Field centered on one cell; bone marrow smear; 40× oil immersion:
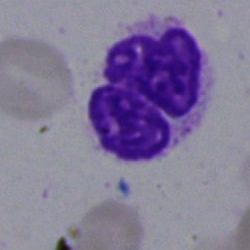Q: Identify the cell.
A: It is a polymorphonuclear neutrophil.